Bone marrow aspirate smear: 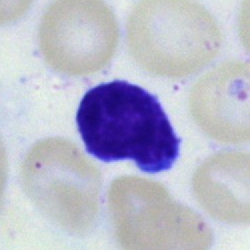Impression — lymphocyte.